Image size 250×250; MGG-stained; bone marrow aspirate smear — 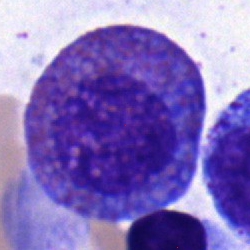 Eosinophil.